Image size 250×250. Pappenheim-stained. Bone marrow smear:
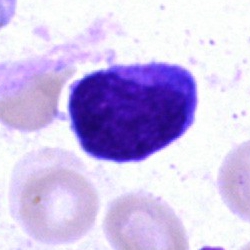

Specimen: bone marrow smear.
Cell type: blast cell.